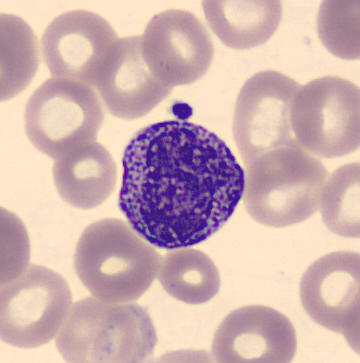 Peripheral blood smear. Cropped around one cell. Identified as a progranulocyte.